Bone marrow aspirate smear
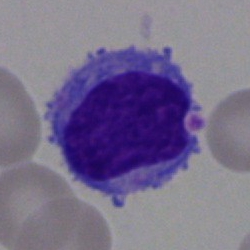
A lymphocyte.